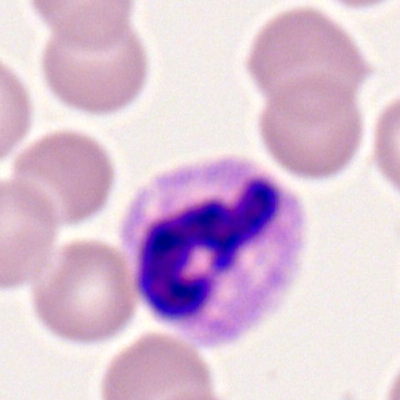
Cell — polymorphonuclear neutrophil.